Bone marrow smear — 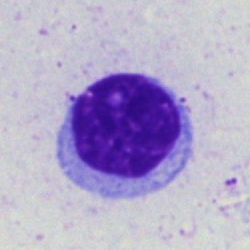 Morphology → lymphocyte.